May-Grünwald-Giemsa stain · bone marrow aspirate smear:
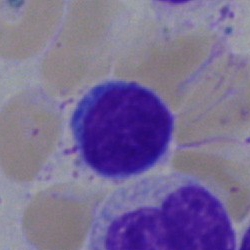 Showing a lymphocyte.